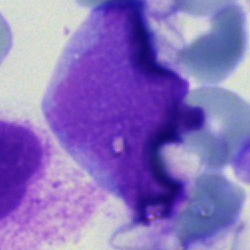 Blast cell.